Bone marrow smear: 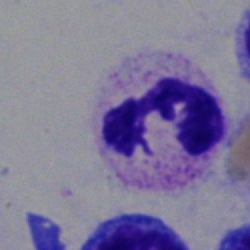{"cell_type": "polymorphonuclear neutrophil"}